Bone marrow smear
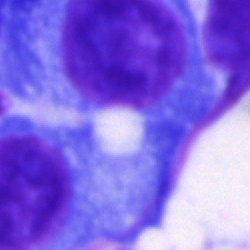
Q: Identify the cell.
A: Plasma cell.